Bone marrow smear
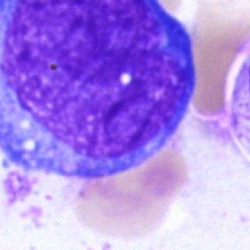

Cell type — blast cell.